Bone marrow aspirate smear
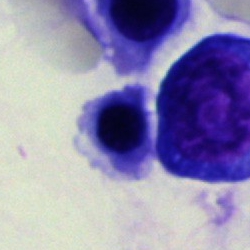
Specimen: bone marrow smear.
Classification: erythroblast.
Lineage: erythroid.